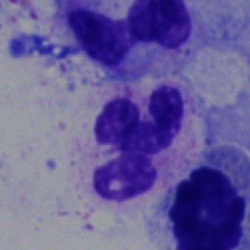
Bone marrow aspirate smear, cell at the center — segmented neutrophil.